Field centered on one cell · 40× objective, oil immersion · bone marrow aspirate smear: 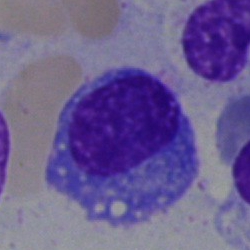Specimen: bone marrow smear.
Morphological class: plasmacyte.